Peripheral blood smear.
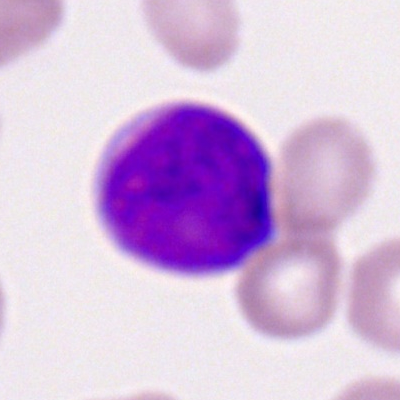 Cell type — myeloid blast.